Bone marrow aspirate smear; MGG-stained:
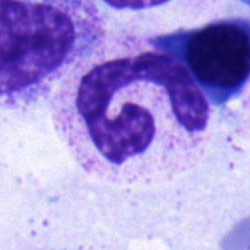

Cell type = stab cell.